Bone marrow aspirate smear
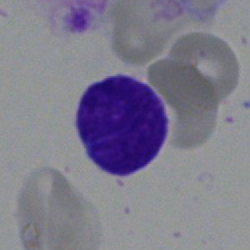
Specimen: bone marrow smear.
Morphological class: lymphocyte.
Lineage: lymphoid.